Bone marrow smear
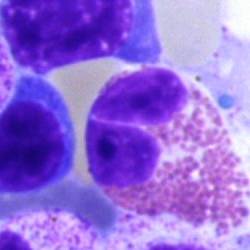 Specimen: bone marrow aspirate smear.
Morphological class: eosinophilic granulocyte.